Bone marrow smear · cell of interest centered in the field
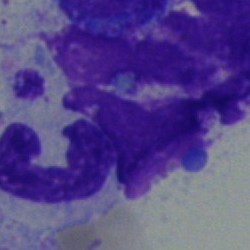Segmented neutrophil.